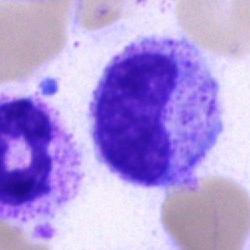 Q: What cell is this?
A: A metamyelocyte.